Bone marrow aspirate smear.
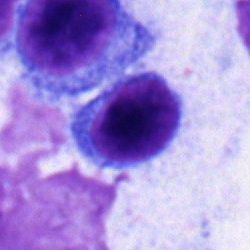

Q: What is the morphological classification of this cell?
A: Lymphocyte.